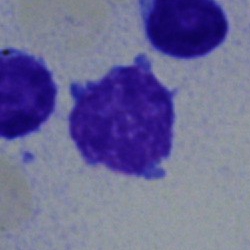A lymphocyte.